Bone marrow smear:
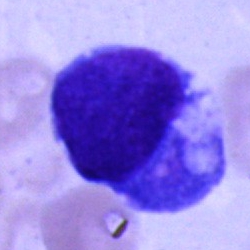 Cell at the center identified as a blast.